Peripheral blood smear · single-cell crop · M8 digital microscope (Precipoint), 100× oil immersion.
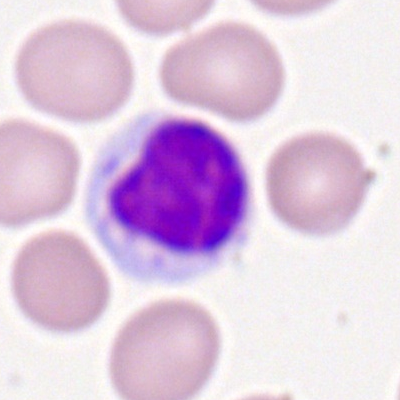

Morphological class = typical lymphocyte.